250 by 250 pixels; bone marrow aspirate smear:
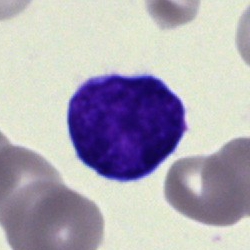Cell: lymphocyte.